Bone marrow aspirate smear; single-cell crop; May-Grünwald-Giemsa/Pappenheim stain: 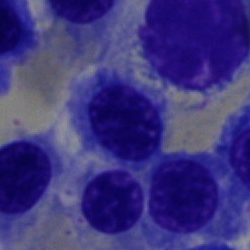
A normoblast.